May-Grünwald-Giemsa stain; bone marrow aspirate smear; image size 250×250:
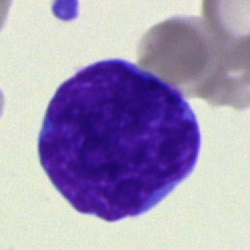Cell at the center identified as a blast.